Bone marrow smear
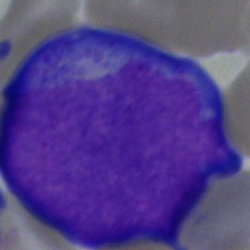 A blast.